40× objective, oil immersion. Field centered on one cell. Bone marrow aspirate smear.
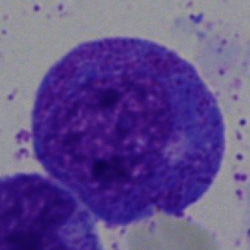
Morphology — progranulocyte.